Bone marrow aspirate smear: 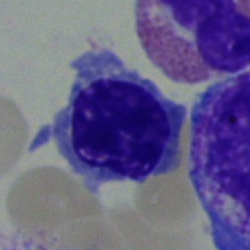 Specimen: bone marrow aspirate smear.
Cell: normoblast.
Lineage: erythroid.